Bone marrow smear; 250×250 px
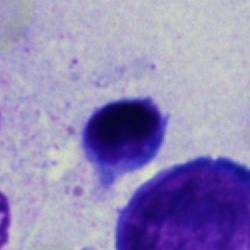
This is a lymphocyte.